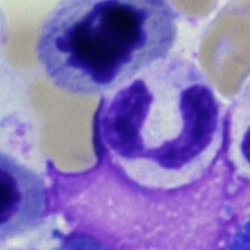 The cell is segmented neutrophil.